Peripheral blood film:
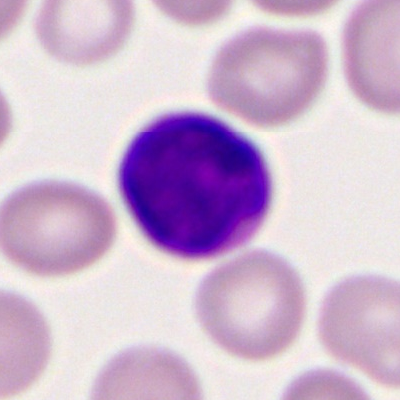
Specimen: peripheral blood smear.
Classification: myeloid blast.